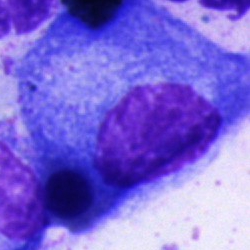Impression → plasmacyte.